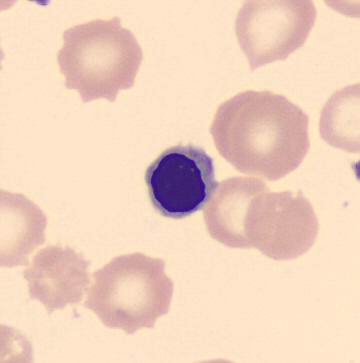 Preparation: Peripheral blood smear · automated cell imaging (CellaVision DM96). This is a nucleated red cell.